Bone marrow smear
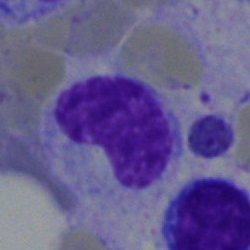 Morphology — neutrophil (band).